Field centered on one cell · bone marrow smear: 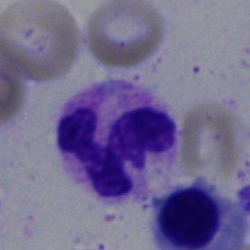Specimen: bone marrow aspirate smear.
Classification: neutrophil (segmented).
Lineage: myeloid.